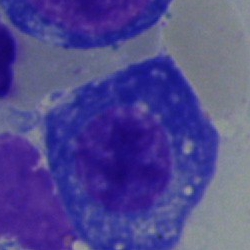This is a plasma cell.